Peripheral blood film
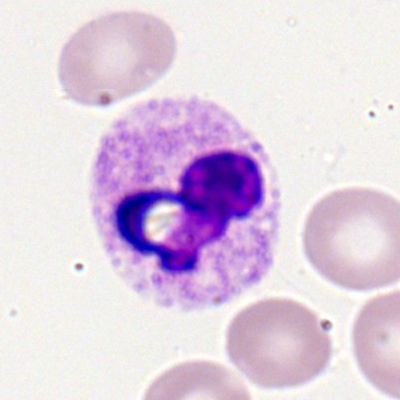

Cell = polymorphonuclear neutrophil.